250 by 250 pixels; bone marrow smear; cell of interest centered in the field.
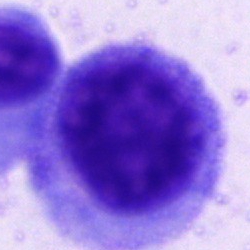
Q: What cell is this?
A: It is a progranulocyte.